Bone marrow aspirate smear · brightfield microscopy, 40× oil immersion · MGG-stained.
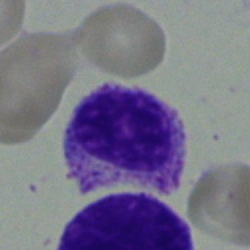 Morphological class: myelocyte.